Bone marrow aspirate smear — 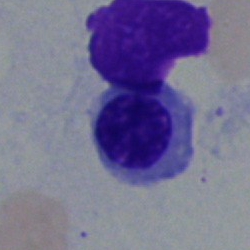 Specimen: bone marrow smear.
Cell type: nucleated red cell.
Lineage: erythroid.